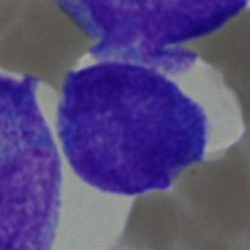 Q: What is the morphological classification of this cell?
A: Blast.